Bone marrow aspirate smear.
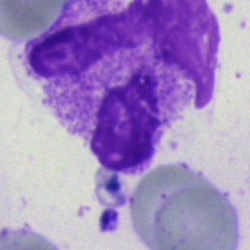

Morphology consistent with an artefact.